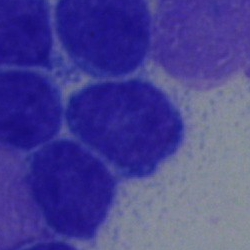 The cell shown is a lymphocyte.